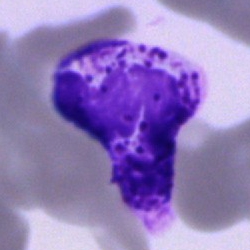 The morphological class is basophil.